Bone marrow smear:
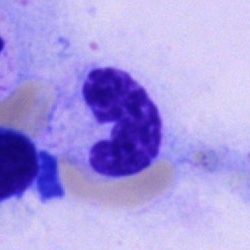

Impression — polymorphonuclear neutrophil.